Bone marrow aspirate smear · 250×250:
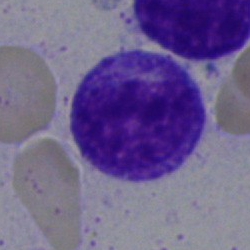A metamyelocyte.